Bone marrow smear. Pappenheim-stained:
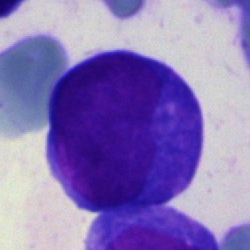

A blast.